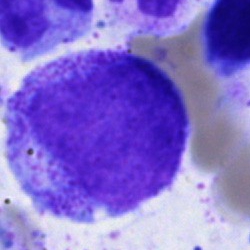
The cell type is progranulocyte.